Cell of interest centered in the field; bone marrow aspirate smear.
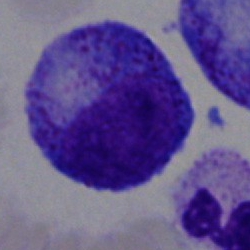

Q: Which cell type is shown here?
A: This is a promyelocyte.